Bone marrow smear
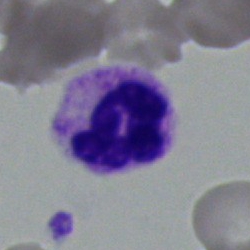
Classification = segmented neutrophil.